250×250 px. Bone marrow smear. Pappenheim-stained: 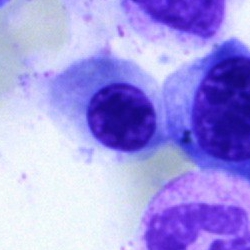

The morphological class is nucleated red cell.